Bone marrow aspirate smear — 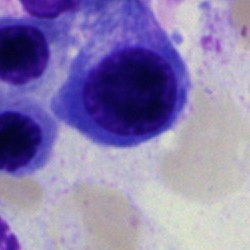A nucleated red blood cell.